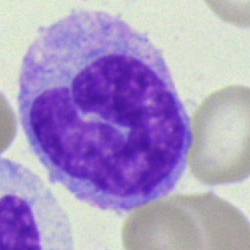 Morphology consistent with a monocyte.